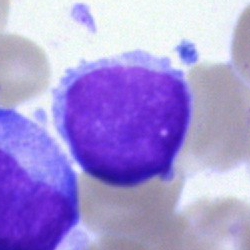

A blast on a bone marrow smear.